Bone marrow aspirate smear:
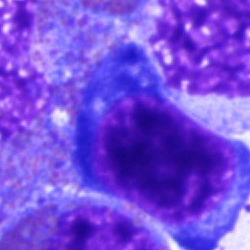
Cell: normoblast.